Bone marrow smear.
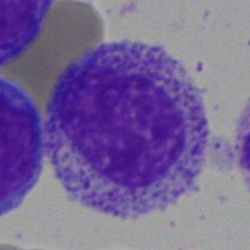Cell — myelocyte.